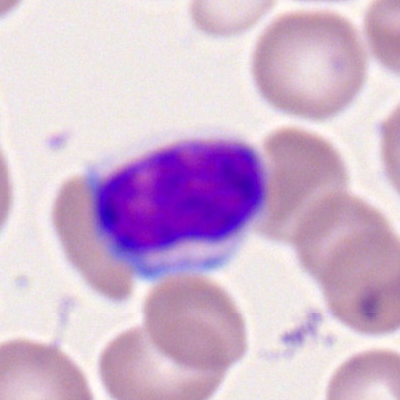Specimen: peripheral blood smear.
Cell type: typical lymphocyte.
Lineage: lymphoid.